Brightfield microscopy, 40× oil immersion · bone marrow smear · Pappenheim-stained: 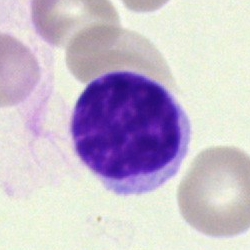
{"cell_type": "lymphocyte", "lineage": "lymphoid"}